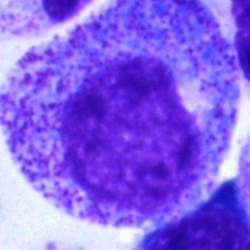

Q: Which cell type is shown here?
A: Promyelocyte.